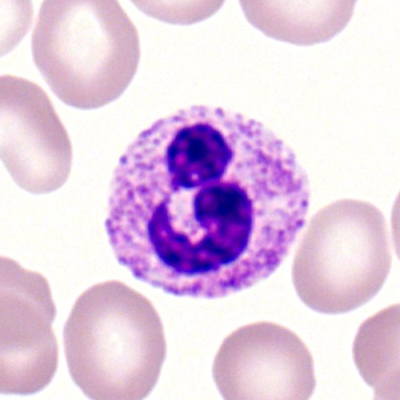 {"cell_type": "neutrophil (segmented)", "lineage": "myeloid"}